Bone marrow smear.
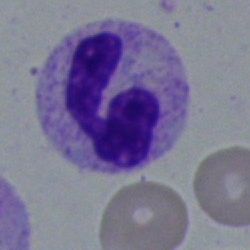
The cell shown is a neutrophil (segmented).